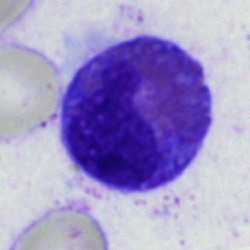 An eosinophilic granulocyte on a bone marrow smear.